Bone marrow aspirate smear; Pappenheim-stained — 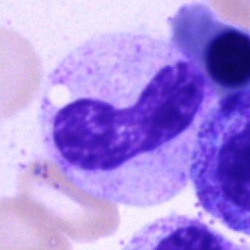
A band neutrophil.